Bone marrow smear. 250×250:
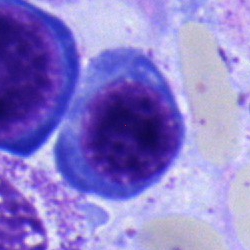

{"cell_type": "erythroblast", "lineage": "erythroid"}